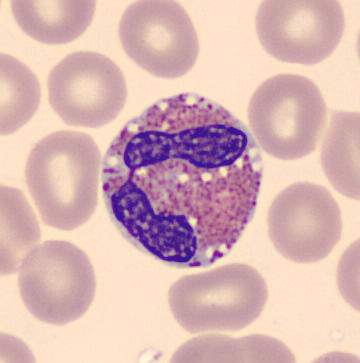

The cell type is eosinophil.
Image: Peripheral blood smear. 360 by 363 pixels.